Brightfield microscopy, 40× oil immersion; 250 by 250 pixels; bone marrow aspirate smear — 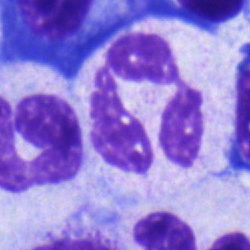 Specimen: bone marrow smear.
Classification: neutrophil (segmented).